Bone marrow aspirate smear:
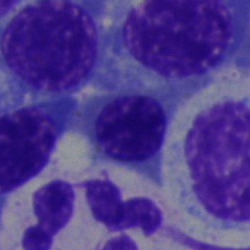 A nucleated red cell.